May-Grünwald-Giemsa/Pappenheim stain; brightfield, 40× oil-immersion objective; bone marrow smear: 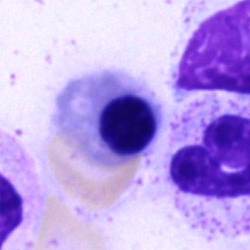Showing a blast.